Cropped around one cell. Bone marrow smear.
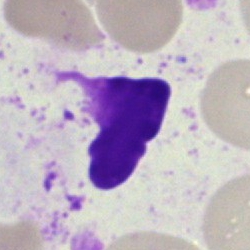Morphology consistent with an artifact.